Peripheral blood smear.
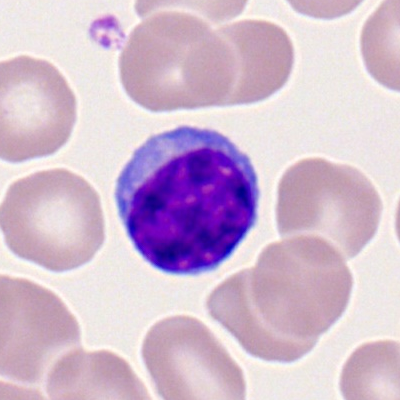

Cell at the center identified as a typical lymphocyte.